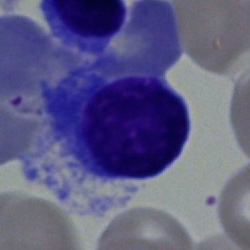 Q: What cell is this?
A: A plasma cell.